May-Grünwald-Giemsa stain; bone marrow aspirate smear:
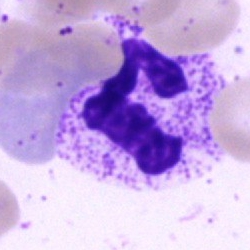Q: What is shown here?
A: A segmented neutrophil.